Bone marrow aspirate smear:
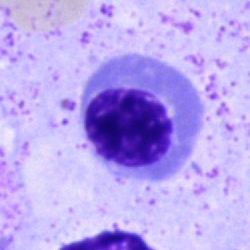

Morphological class = normoblast.